MGG-stained · bone marrow aspirate smear
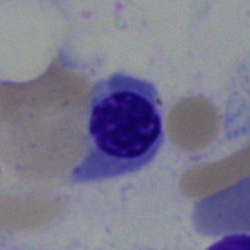

Classification: normoblast.